Bone marrow smear; image size 250×250:
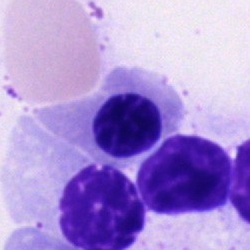Morphological class — nucleated red blood cell.